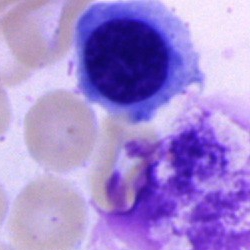 Q: What cell is this?
A: A normoblast.